Bone marrow smear; cropped around one cell; 250 by 250 pixels: 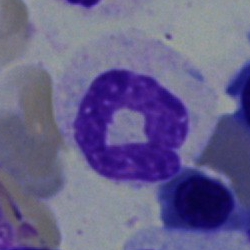 Impression → neutrophil (band).